Bone marrow smear:
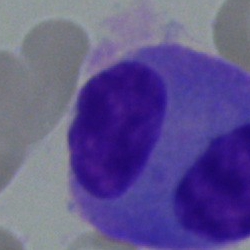Cell — plasmacyte.